Bone marrow aspirate smear. MGG-stained.
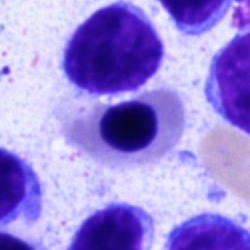Cell at the center identified as an erythroblast.